Bone marrow smear.
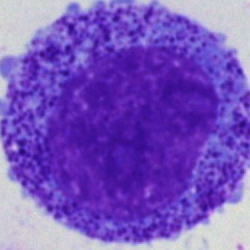 Morphological class: progranulocyte.